250×250 px; bone marrow smear: 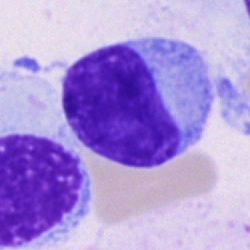
Showing a plasmacyte.